Bone marrow smear: 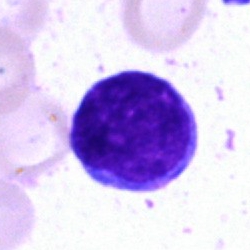 The cell shown is a blast.